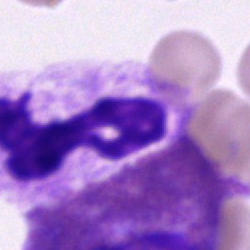

{"cell_type": "artefact"}